Bone marrow aspirate smear: 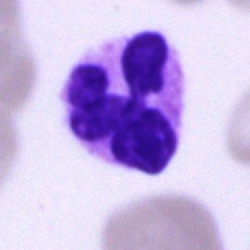Cell at the center identified as a segmented neutrophil.